Bone marrow smear
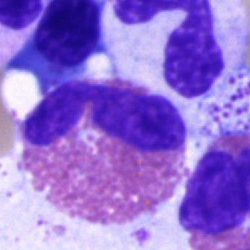

Eosinophilic granulocyte.